Bone marrow smear
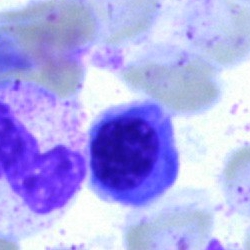{"cell_type": "nucleated red cell"}